Bone marrow smear — 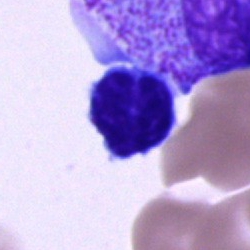 Q: What is the morphological classification of this cell?
A: This is a lymphocyte.